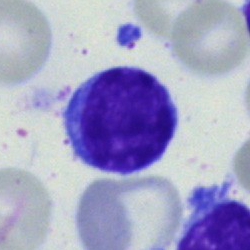
Single-cell crop from a bone marrow smear: lymphocyte.